Bone marrow aspirate smear: 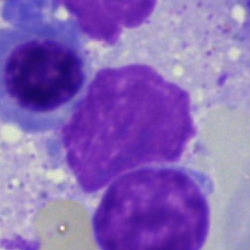

An artefact.